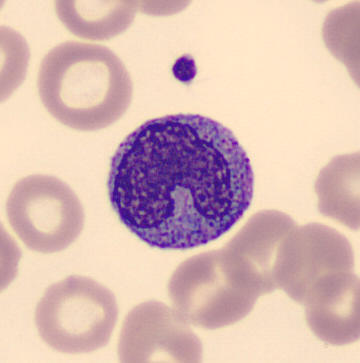 Morphology consistent with a monocyte. Acquisition: Peripheral blood smear.